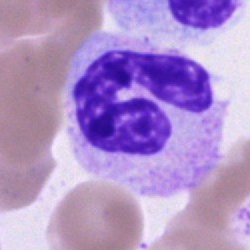 The morphological class is band neutrophil.